Bone marrow aspirate smear.
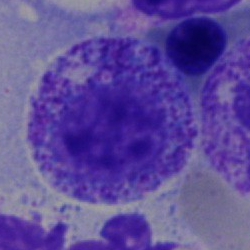

The classification is myelocyte.